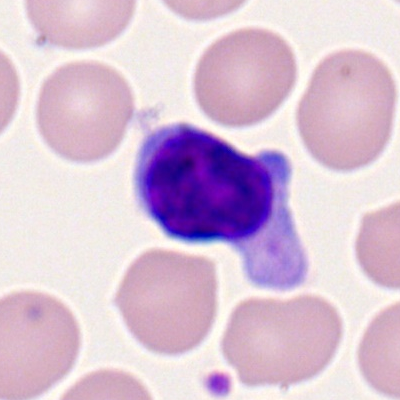The cell is lymphocyte.